Bone marrow smear.
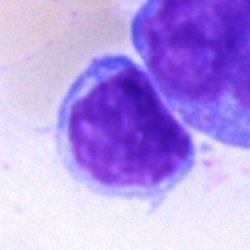
Impression → lymphocyte.